Bone marrow aspirate smear: 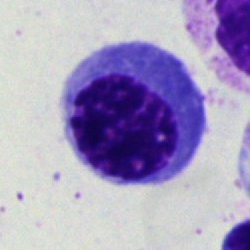Cell type: normoblast.